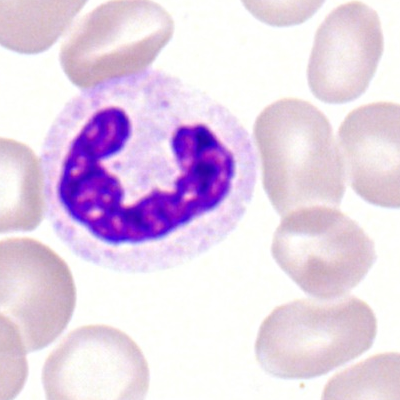

Cell = segmented neutrophil.